Bone marrow smear; May-Grünwald-Giemsa stain
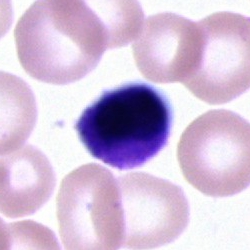Specimen: bone marrow smear.
Cell type: unidentifiable cell.